Peripheral blood film.
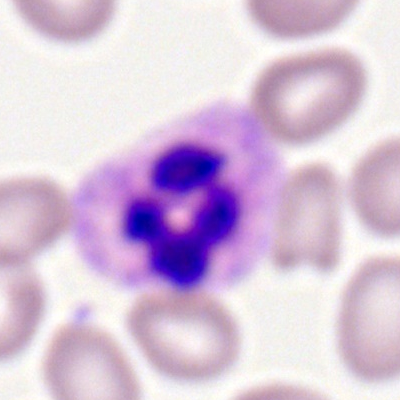Cell at the center identified as a neutrophil (segmented).